Bone marrow smear
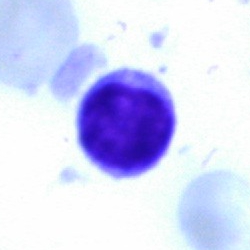A lymphocyte.